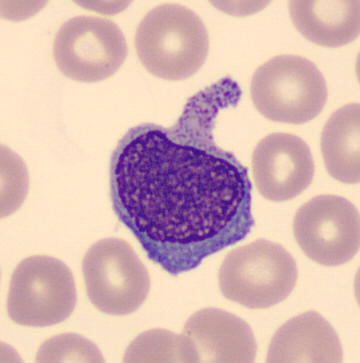
Preparation: Peripheral blood smear. Cell — monocyte.